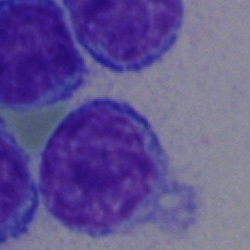 Cell = lymphocyte.